250×250 px. Bone marrow aspirate smear
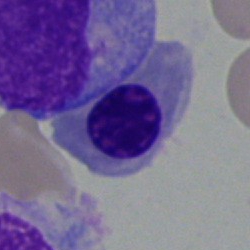Classification = normoblast.